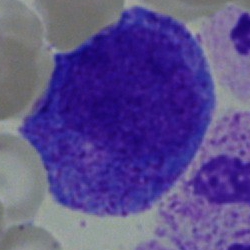 The cell is progranulocyte.